Bone marrow aspirate smear; single-cell crop; May-Grünwald-Giemsa stain: 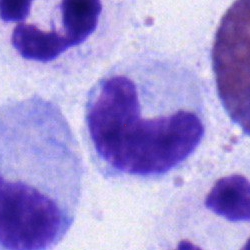 Classification = myelocyte.